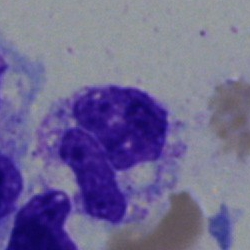
Specimen: bone marrow smear.
Classification: polymorphonuclear neutrophil.
Lineage: myeloid.